Bone marrow aspirate smear — 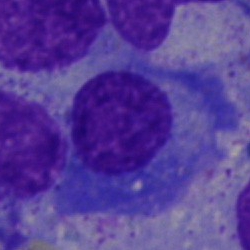 The classification is plasmacyte.